Brightfield microscopy, 40× oil immersion · bone marrow aspirate smear.
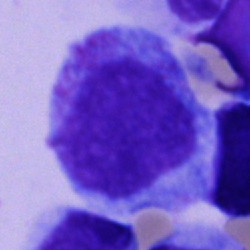
Showing a progranulocyte.